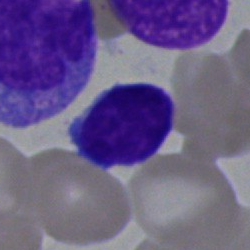 Cell at the center identified as a lymphocyte.